Bone marrow smear:
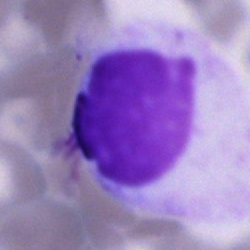

Showing an unidentifiable cell.